Bone marrow aspirate smear: 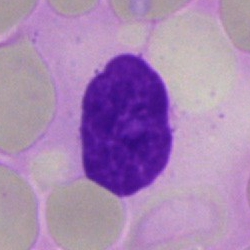 Specimen: bone marrow aspirate smear.
Cell: artifact.